Peripheral blood film
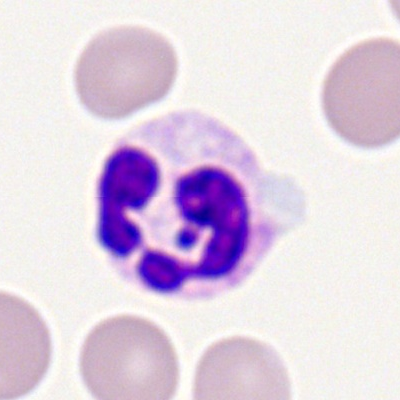 Neutrophil (segmented).